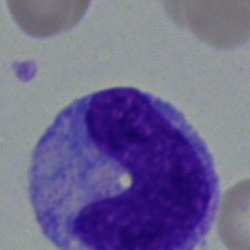Cell = metamyelocyte.